Peripheral blood smear; 400 by 400 pixels:
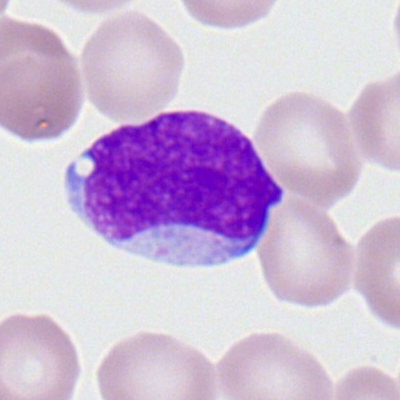

Classification = myeloblast.